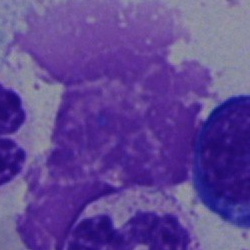 Cell = artifact.